Brightfield, 40× oil-immersion objective · May-Grünwald-Giemsa stain · bone marrow smear — 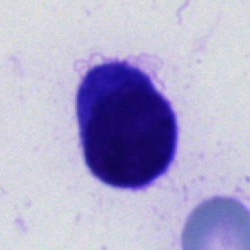
Specimen: bone marrow aspirate smear.
Classification: unidentifiable cell.